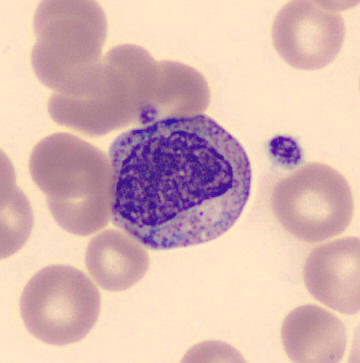
Q: What type of cell is this?
A: It is a myelocyte.
Image: May Grünwald-Giemsa stain. Peripheral blood film.